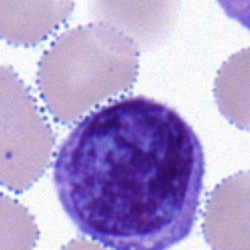

The morphological class is lymphocyte.